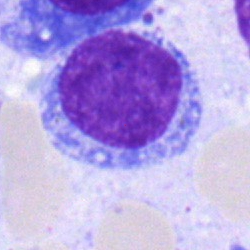 The morphological class is lymphocyte.